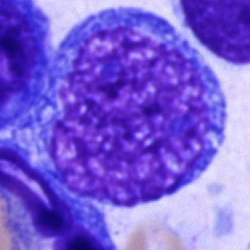
Q: What type of cell is this?
A: A blast.